250 by 250 pixels; bone marrow smear
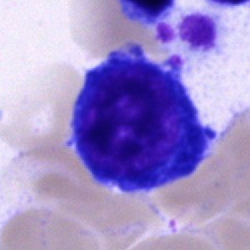 Pronormoblast.